Bone marrow smear.
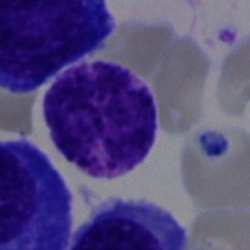

Morphology consistent with an unidentifiable cell.